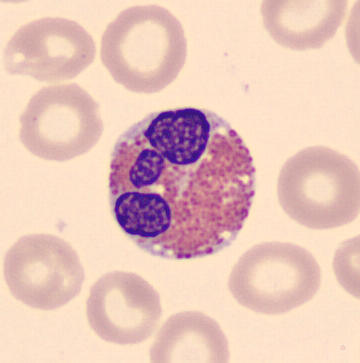

The cell is eosinophil. Image: Peripheral blood smear. Field centered on one cell.